Peripheral blood film
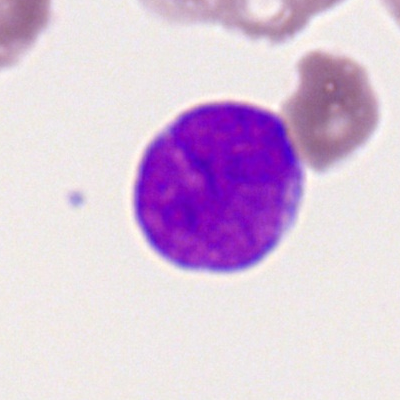Morphology — myeloid blast.